Bone marrow smear: 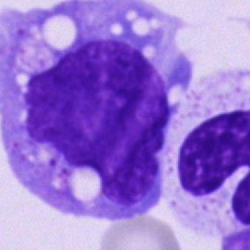

{"cell_type": "monocyte", "lineage": "myeloid"}